Single-cell crop; peripheral blood film; 400×400 px.
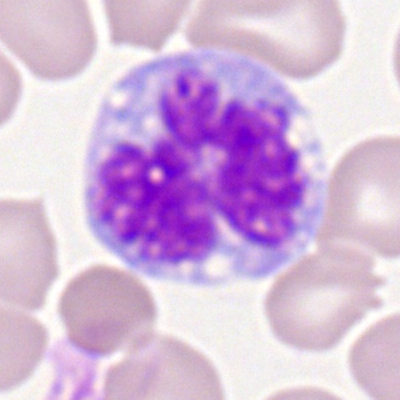

Q: What cell is this?
A: It is a monocyte.